Bone marrow smear; image size 250×250; field centered on one cell:
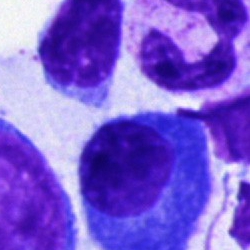
Specimen: bone marrow smear.
Classification: plasma cell.
Lineage: lymphoid.